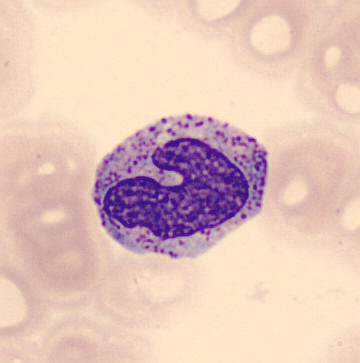

Image: Peripheral blood smear.
Showing a metamyelocyte.